40× oil immersion; bone marrow smear:
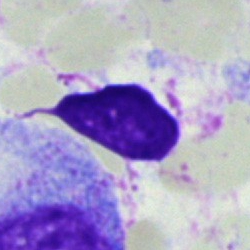

Q: What is shown here?
A: Artefact.